Bone marrow aspirate smear — 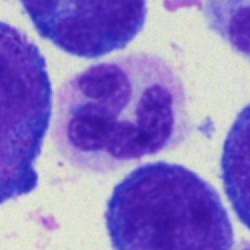

Morphology — segmented neutrophil.